Brightfield microscopy, 40× oil immersion; bone marrow aspirate smear; field centered on one cell:
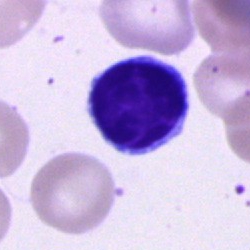 Q: What is shown here?
A: Lymphocyte.